Bone marrow smear · brightfield microscopy, 40× oil immersion · 250×250 px
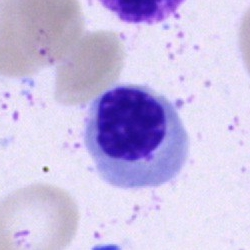Morphology consistent with a normoblast.